Bone marrow aspirate smear; May-Grünwald-Giemsa/Pappenheim stain
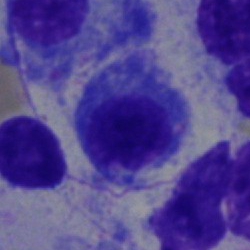

Q: Identify the cell.
A: It is a nucleated red blood cell.